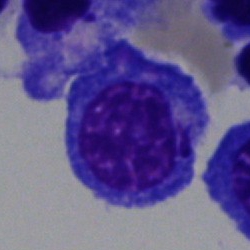
A nucleated red cell.